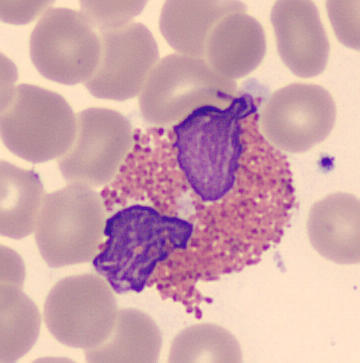 Automated cell imaging (CellaVision DM96) · peripheral blood film.

Morphology consistent with an eosinophil.